Bone marrow aspirate smear; brightfield microscopy, 40× oil immersion — 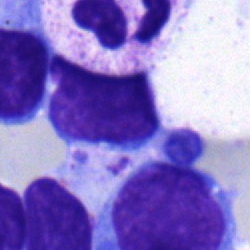Impression → lymphocyte.